Bone marrow aspirate smear; 250×250: 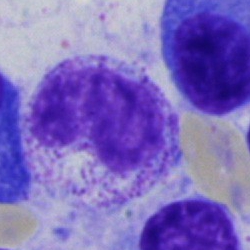 The classification is metamyelocyte.